Bone marrow aspirate smear:
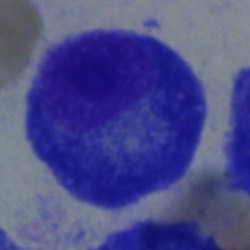 The cell is plasmacyte.